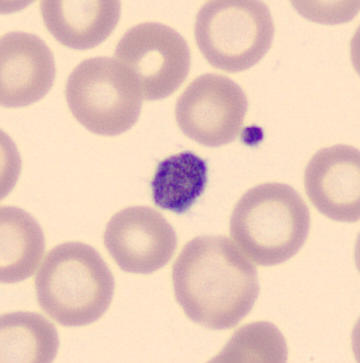Platelet.